Bone marrow aspirate smear:
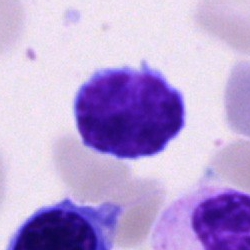

Morphology consistent with a lymphocyte.